250 by 250 pixels; bone marrow aspirate smear
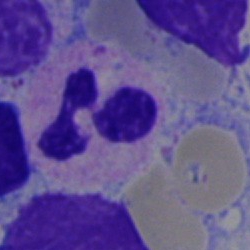

This is a segmented neutrophil.